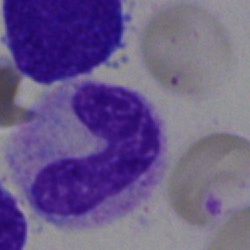 Bone marrow aspirate smear, cell at the center — band-form neutrophil.